Image size 360×363. Peripheral blood smear — 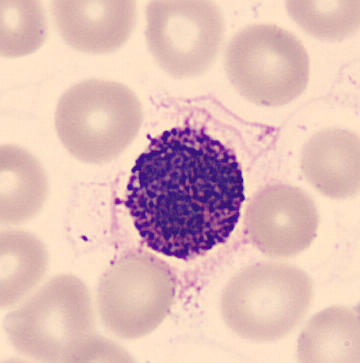Impression — basophilic granulocyte.